Bone marrow smear · 250×250 px · Pappenheim-stained.
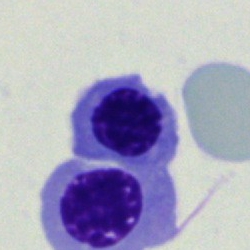 The morphological class is nucleated red cell.